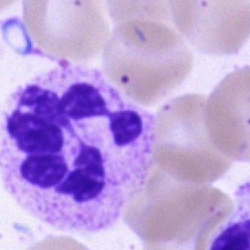Specimen: bone marrow aspirate smear.
Cell type: neutrophil (segmented).